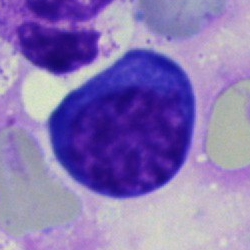The classification is nucleated red blood cell.